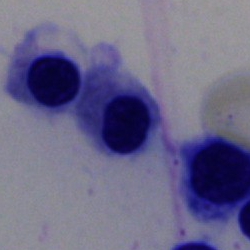

Q: What is the morphological classification of this cell?
A: It is an erythroblast.